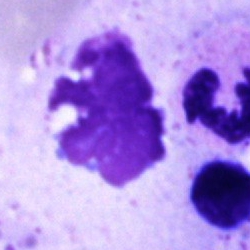Bone marrow aspirate smear, cell at the center — artefact.